Bone marrow smear.
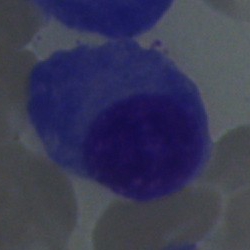

Cell type — plasma cell.